Bone marrow aspirate smear:
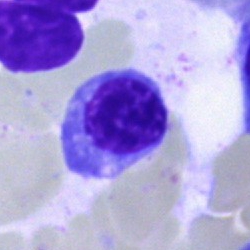
This is an erythroblast.